Bone marrow aspirate smear — 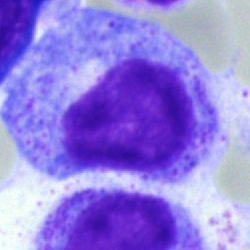 Cell at the center identified as a progranulocyte.